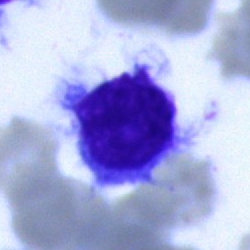
Morphology consistent with a hairy cell.